40× objective, oil immersion; May-Grünwald-Giemsa/Pappenheim stain; bone marrow smear
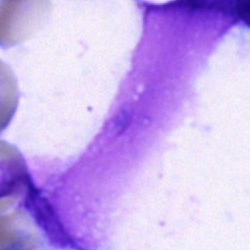
The cell is artifact.